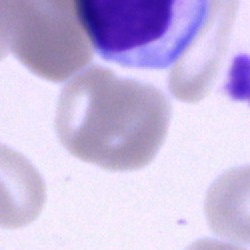 Lymphocyte.